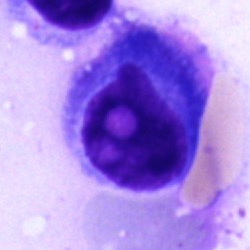

Specimen: bone marrow aspirate smear.
Cell type: plasmacyte.